Bone marrow aspirate smear
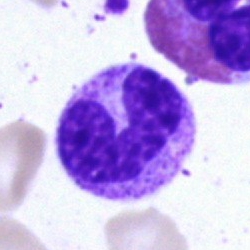

Specimen: bone marrow aspirate smear.
Classification: neutrophil (band).